Peripheral blood smear — 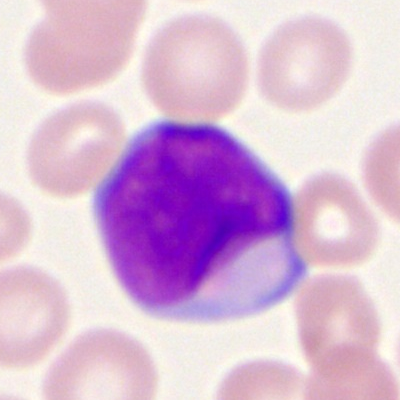 Q: What is shown here?
A: Myeloblast.